Bone marrow smear · brightfield, 40× oil-immersion objective · MGG-stained.
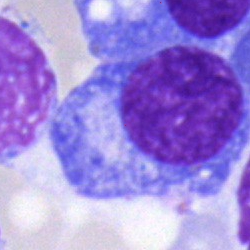 {"cell_type": "plasmacyte", "lineage": "lymphoid"}